Bone marrow aspirate smear
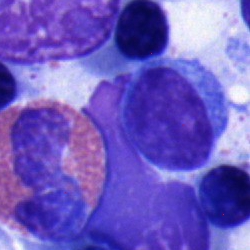Morphological class: lymphocyte.